Bone marrow aspirate smear
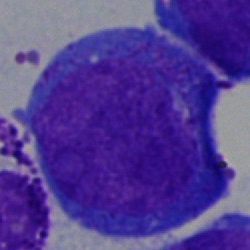The cell shown is a blast.